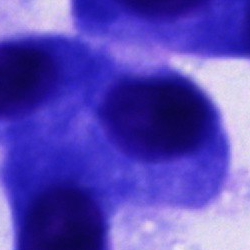Classification: other cell.